MGG-stained. Bone marrow smear — 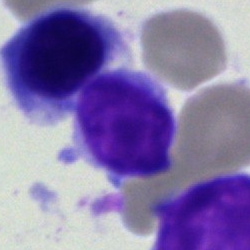
Cell: lymphocyte.